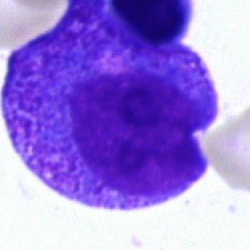

Progranulocyte.